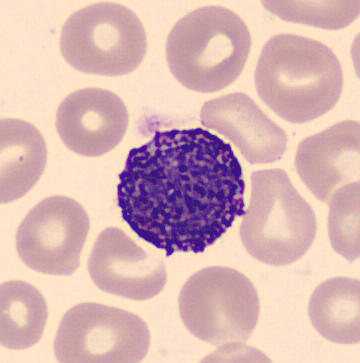
Q: Identify the cell.
A: A basophilic granulocyte.